360×363 px. Peripheral blood film.
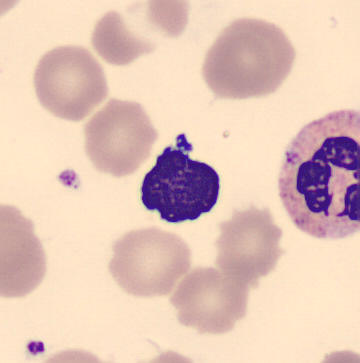
The cell is lymphocyte.